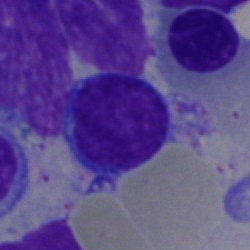 Cell type: lymphocyte.